Bone marrow smear — 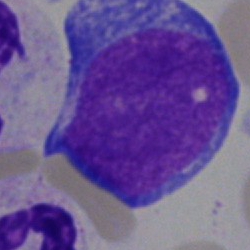 Morphology → blast.